Bone marrow aspirate smear:
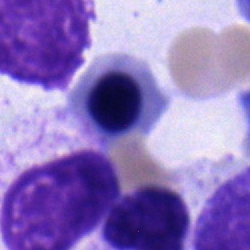

Morphology — nucleated red cell.